Bone marrow aspirate smear
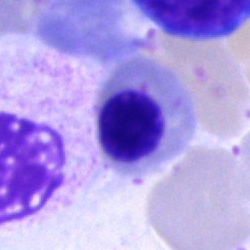Q: Identify the cell.
A: Nucleated red cell.